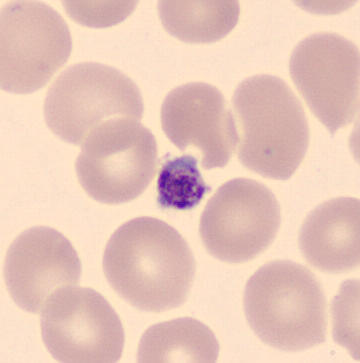
Classification = platelet (thrombocyte).
Image: Peripheral blood film; 360 by 363 pixels.